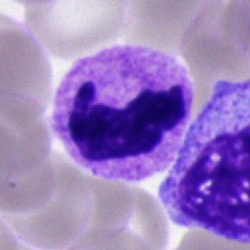Specimen: bone marrow aspirate smear.
Classification: polymorphonuclear neutrophil.